Single-cell crop; bone marrow smear:
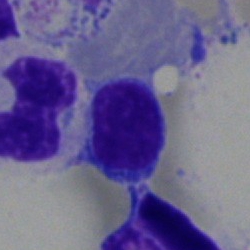Cell — lymphocyte.